Bone marrow smear
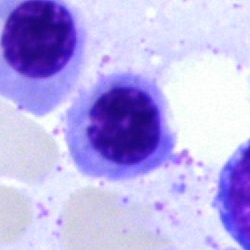

Specimen: bone marrow aspirate smear.
Classification: normoblast.
Lineage: erythroid.